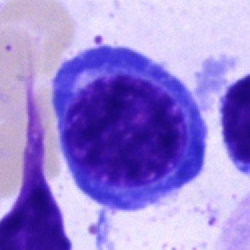Specimen: bone marrow aspirate smear.
Classification: nucleated red cell.
Lineage: erythroid.